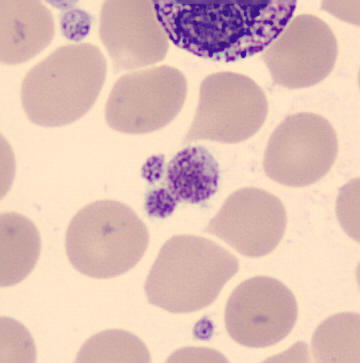
Peripheral blood film.
Identified as a platelet (thrombocyte).